Bone marrow aspirate smear · 250×250 px.
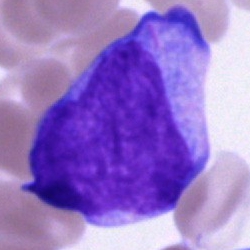
Morphological class = blast.